40× oil immersion; bone marrow aspirate smear:
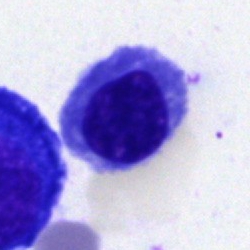Q: What is shown here?
A: It is a normoblast.